Bone marrow aspirate smear:
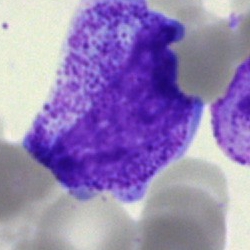
The cell shown is a myelocyte.